Field centered on one cell · bone marrow smear:
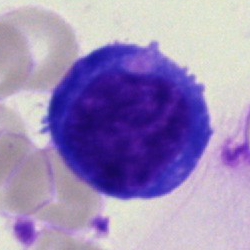Morphology — normoblast.